Bone marrow smear · Pappenheim-stained · cell of interest centered in the field — 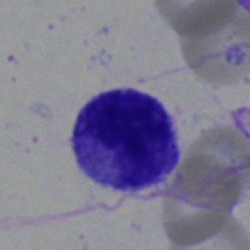
Cell = lymphocyte.